Cell of interest centered in the field · bone marrow smear · 250×250 — 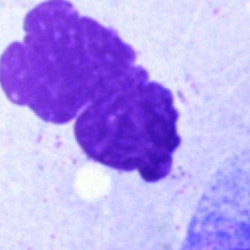Morphological class = artefact.